Bone marrow smear: 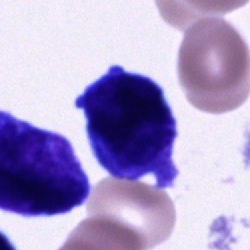 Cell = unidentifiable cell.